Bone marrow smear — 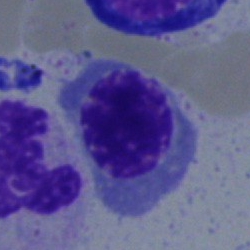
Q: What cell is this?
A: It is an erythroblast.